Pappenheim-stained. 250×250 px. Bone marrow aspirate smear: 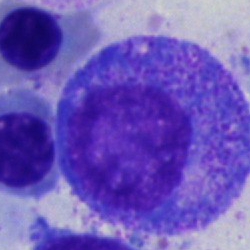 Q: Which cell type is shown here?
A: Progranulocyte.